Bone marrow smear:
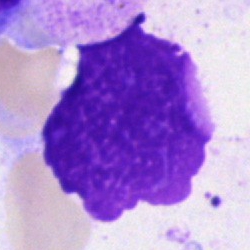

Morphological class: artefact.